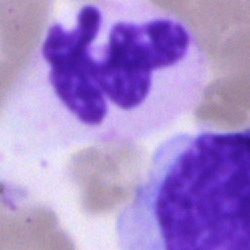
Q: What is the morphological classification of this cell?
A: It is a polymorphonuclear neutrophil.